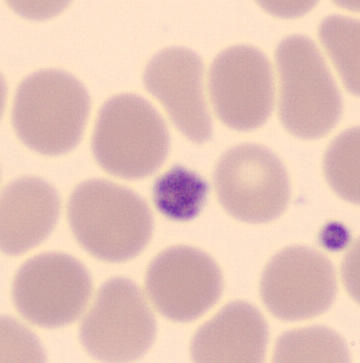
Q: What is this?
A: Platelet.